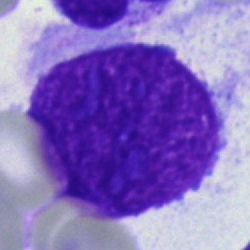 Q: What is shown here?
A: An artifact.